Bone marrow aspirate smear
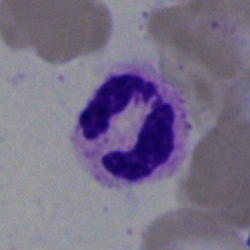
Impression — polymorphonuclear neutrophil.